Bone marrow aspirate smear: 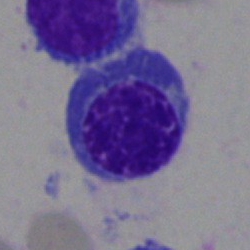
Showing a normoblast.